MGG-stained. 40× oil immersion. Bone marrow smear: 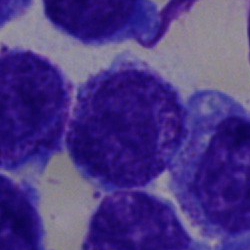
{"cell_type": "blast"}